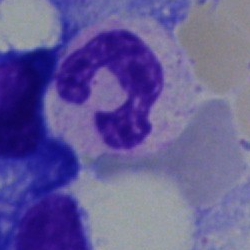 Morphology — segmented neutrophil.